Bone marrow aspirate smear.
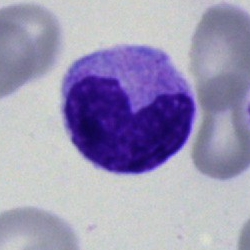
Morphology → metamyelocyte.